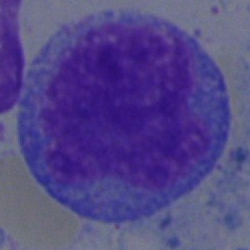

The cell type is blast cell.